Bone marrow aspirate smear — 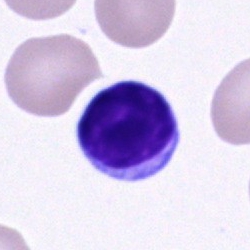
The cell shown is a lymphocyte.